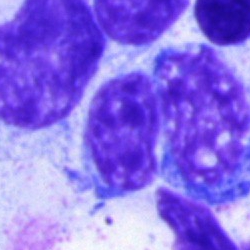

A lymphocyte.